Bone marrow smear · image size 250×250: 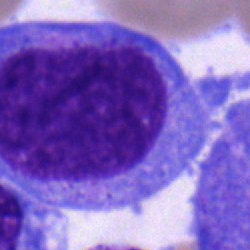 Morphological class = blast.